Bone marrow smear:
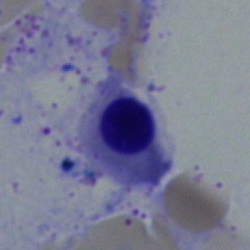
Specimen: bone marrow smear.
Morphological class: erythroblast.
Lineage: erythroid.